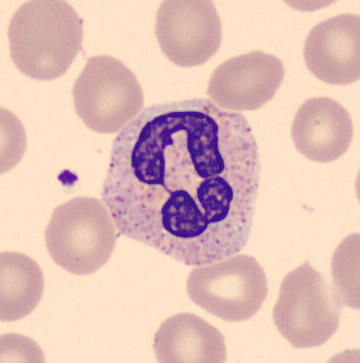

Morphological class = neutrophil (segmented).